Bone marrow aspirate smear.
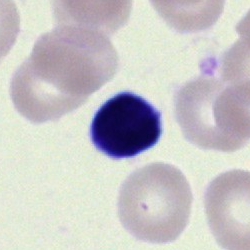 Morphology → lymphocyte.